Bone marrow aspirate smear. Single-cell crop
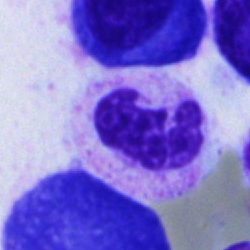 The cell is neutrophil (segmented).